Bone marrow aspirate smear — 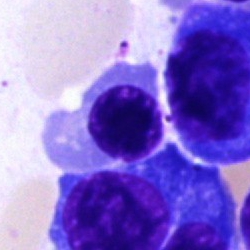

Erythroblast.